Bone marrow smear. Image size 250×250. MGG-stained — 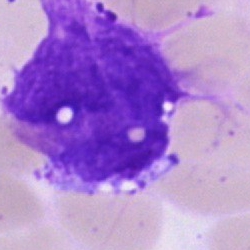The cell shown is an artefact.